Bone marrow smear · brightfield, 40× oil-immersion objective · single-cell crop.
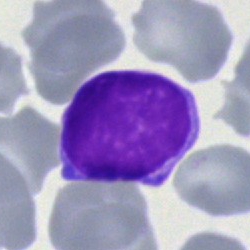
This is a lymphocyte.